Pappenheim-stained · 250 by 250 pixels · bone marrow aspirate smear:
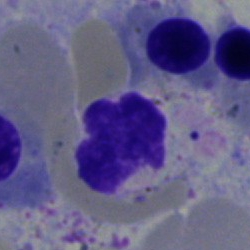 Morphology consistent with a polymorphonuclear neutrophil.